250×250 px. Bone marrow aspirate smear
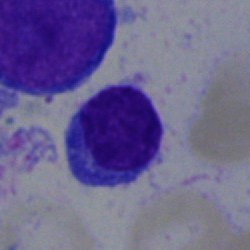Specimen: bone marrow smear.
Cell type: lymphocyte.
Lineage: lymphoid.